Cell of interest centered in the field. Peripheral blood smear. Romanowsky-type stain
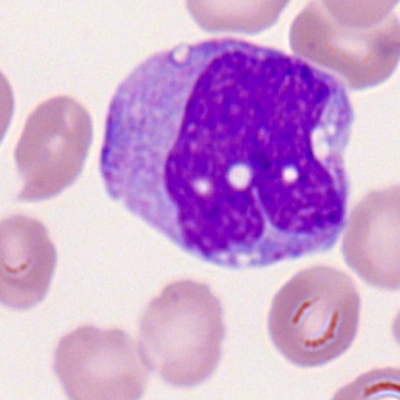
The cell type is monocyte.